Bone marrow aspirate smear. 250×250 px
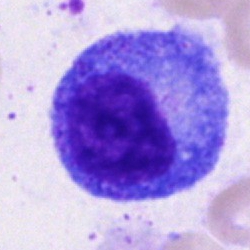

Morphological class = progranulocyte.